Bone marrow smear: 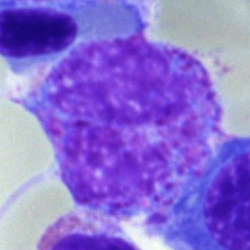

Cell type — blast.